Bone marrow aspirate smear · image size 250×250.
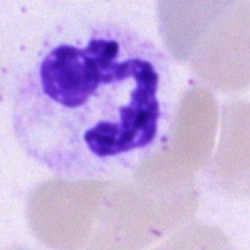Impression — segmented neutrophil.